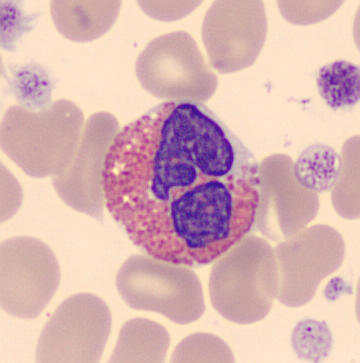Preparation: Peripheral blood smear. 360×363 px. Q: What is this?
A: It is an eosinophilic granulocyte.